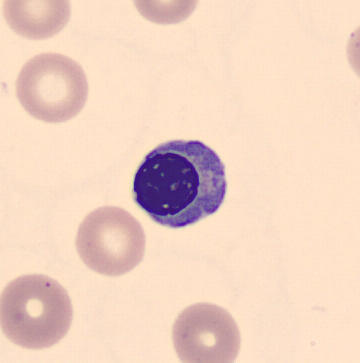
Classification: normoblast.